Bone marrow smear: 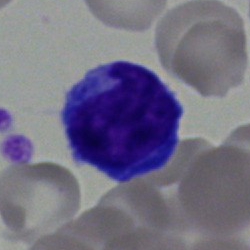

Q: What cell is this?
A: Lymphocyte.